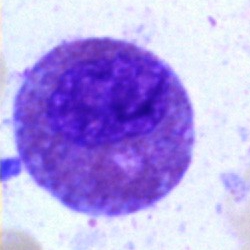

{"cell_type": "eosinophilic granulocyte", "lineage": "myeloid"}